Bone marrow smear. Single-cell crop
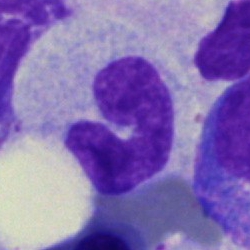Specimen: bone marrow smear.
Classification: neutrophil (band).